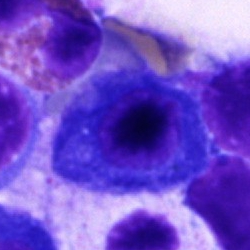
Showing a plasma cell.